Bone marrow aspirate smear — 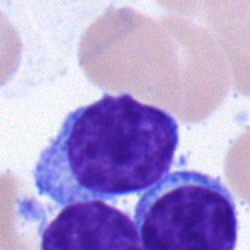Morphology → lymphocyte.